Peripheral blood film: 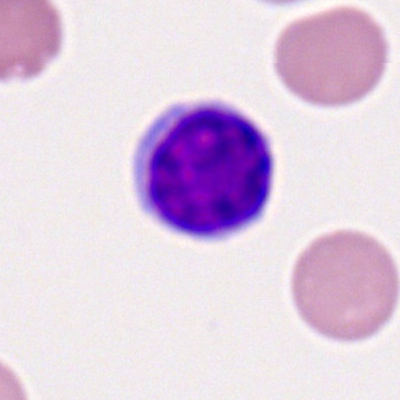 Specimen: peripheral blood smear.
Cell: lymphocyte.
Lineage: lymphoid.